40× oil immersion · bone marrow smear:
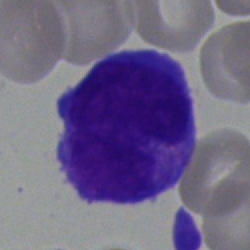 Morphology consistent with a blast.